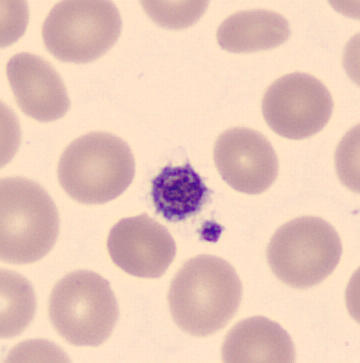
Q: What is shown here?
A: Thrombocyte.

Preparation: Peripheral blood smear.